Bone marrow smear; May-Grünwald-Giemsa stain; brightfield microscopy, 40× oil immersion:
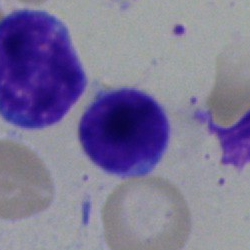The cell is lymphocyte.